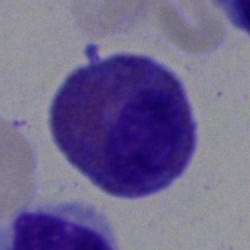

Cell type — eosinophil.